Cropped around one cell · bone marrow aspirate smear:
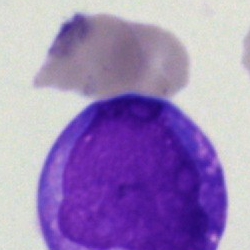{"cell_type": "blast cell"}